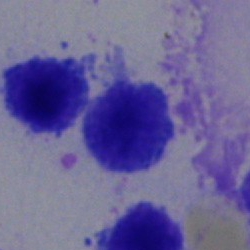

A lymphocyte on a bone marrow smear.